Peripheral blood smear — 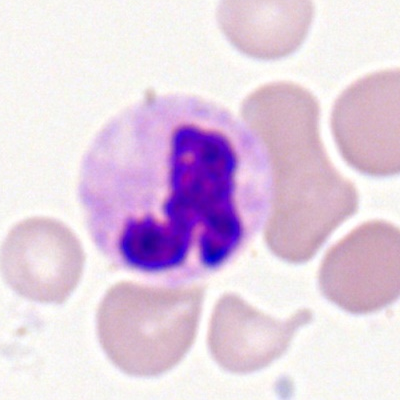The classification is segmented neutrophil.